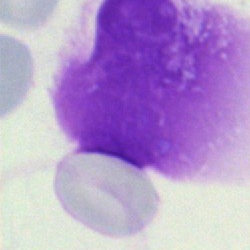The morphological class is artifact.